Peripheral blood smear; 400 by 400 pixels; brightfield, 100× oil-immersion objective — 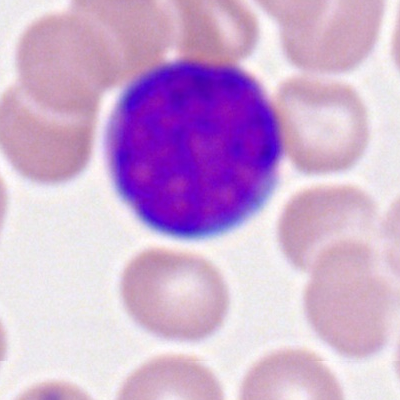{"cell_type": "myeloblast"}